Bone marrow aspirate smear · brightfield, 40× oil-immersion objective — 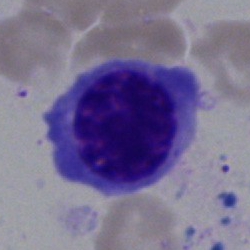
Specimen: bone marrow aspirate smear.
Morphological class: nucleated red cell.
Lineage: erythroid.